Bone marrow smear.
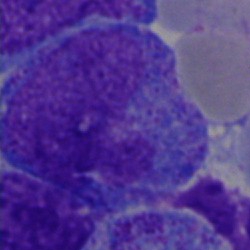
{"cell_type": "promyelocyte", "lineage": "myeloid"}